Bone marrow aspirate smear: 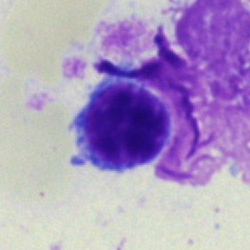

Morphological class = lymphocyte.